Cell of interest centered in the field; bone marrow smear
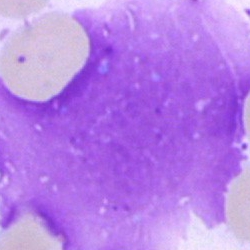An artifact.